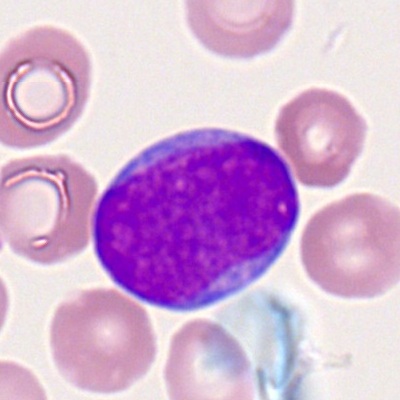

Q: What is shown here?
A: This is a myeloid blast.